Single-cell crop · bone marrow aspirate smear · 40× oil immersion
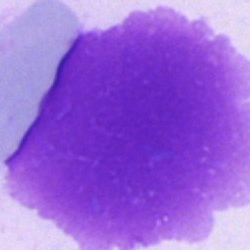 The cell shown is an artifact.